Bone marrow aspirate smear · May-Grünwald-Giemsa stain:
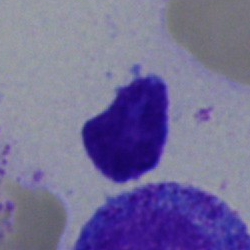

Lymphocyte.